Bone marrow aspirate smear.
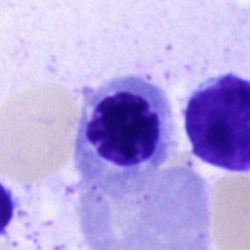

Morphology — normoblast.